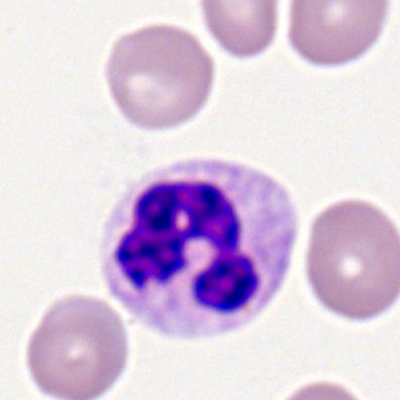
Segmented neutrophil.